Bone marrow smear; 250×250
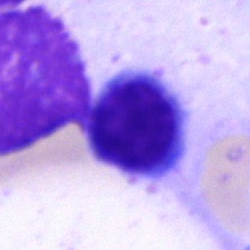 Showing a lymphocyte.